Bone marrow smear; 40× oil immersion: 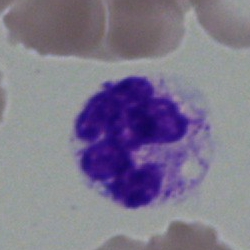Specimen: bone marrow aspirate smear.
Cell type: segmented neutrophil.
Lineage: myeloid.